100× oil immersion, 14.14 px/µm; peripheral blood film; single-cell crop:
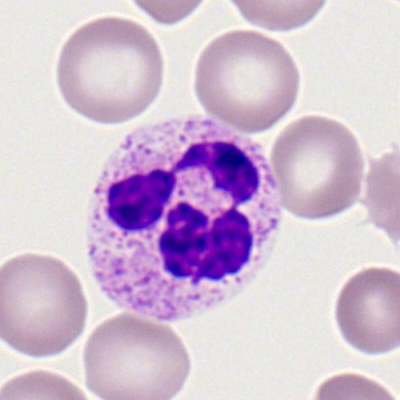

Specimen: peripheral blood smear.
Classification: segmented neutrophil.
Lineage: myeloid.